Romanowsky stain · peripheral blood film · 400 by 400 pixels:
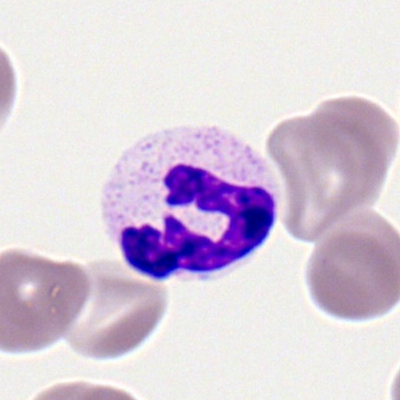

A neutrophil (segmented).